Bone marrow aspirate smear
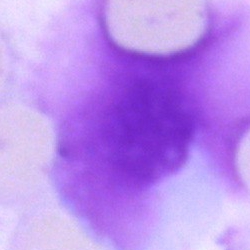

Cell at the center identified as an artefact.